May-Grünwald-Giemsa/Pappenheim stain. Bone marrow aspirate smear. Image size 250×250
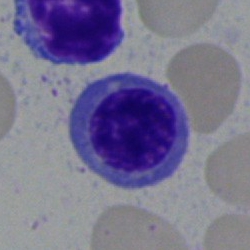 Specimen: bone marrow aspirate smear.
Cell: erythroblast.